Bone marrow aspirate smear: 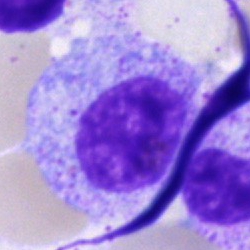

This is a myelocyte.